Bone marrow smear
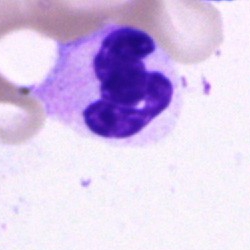A neutrophil (segmented).